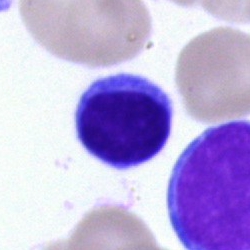 Cell type — lymphocyte.